Bone marrow aspirate smear:
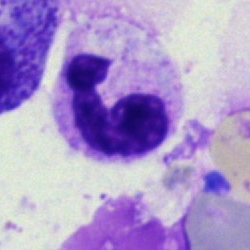

Cell — polymorphonuclear neutrophil.